May-Grünwald-Giemsa stain · bone marrow smear
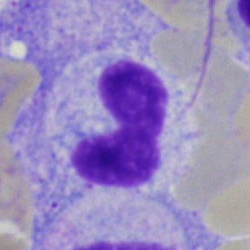Cell: stab cell.